Brightfield microscopy, 40× oil immersion · bone marrow aspirate smear — 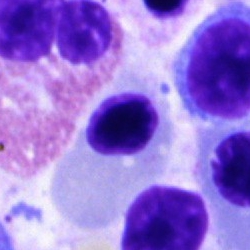Q: What cell is this?
A: Erythroblast.